Bone marrow aspirate smear:
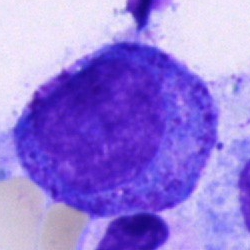Cell at the center identified as a progranulocyte.